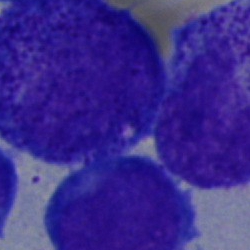 Q: What is shown here?
A: This is a promyelocyte.